Bone marrow aspirate smear.
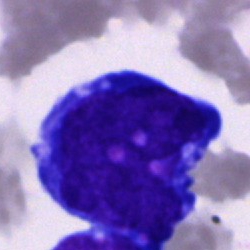
Showing a blast cell.